Bone marrow smear: 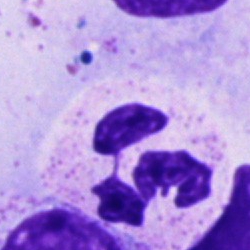
This is a segmented neutrophil.